Peripheral blood smear · brightfield, 100× oil-immersion objective · Romanowsky stain
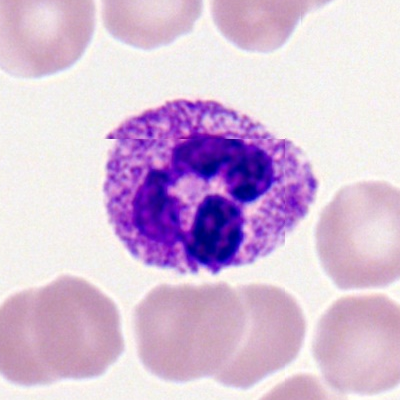

Q: What is the morphological classification of this cell?
A: It is a neutrophil (segmented).